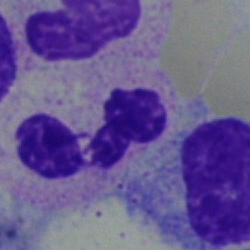 Specimen: bone marrow smear.
Cell: segmented neutrophil.
Lineage: myeloid.